250×250 px. 40× oil immersion. Bone marrow smear: 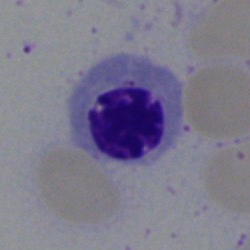

Cell type: erythroblast.